Single-cell crop. Bone marrow aspirate smear.
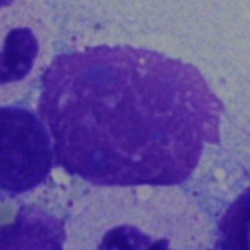
Classification: artifact.